Field centered on one cell · bone marrow smear:
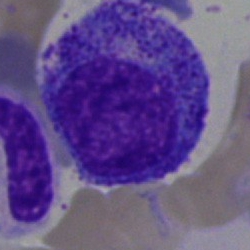

Q: What cell is this?
A: It is a progranulocyte.